Brightfield microscopy, 40× oil immersion; bone marrow aspirate smear
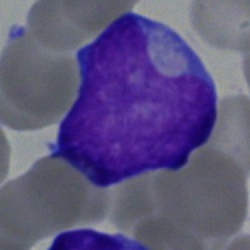

{"cell_type": "blast"}